Bone marrow smear — 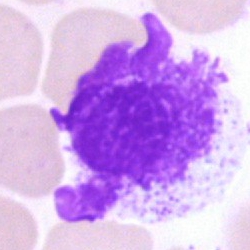

An artifact.